Pappenheim-stained. Bone marrow aspirate smear:
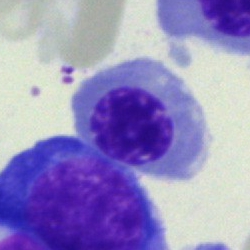
Showing an erythroblast.